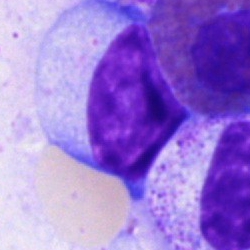

{"cell_type": "lymphocyte"}